Bone marrow aspirate smear. 250×250. Cropped around one cell
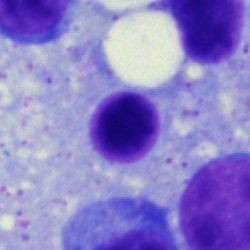Showing a nucleated red cell.